Bone marrow aspirate smear:
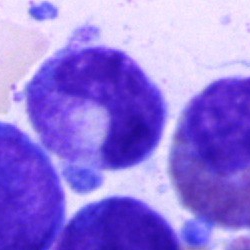

Metamyelocyte.